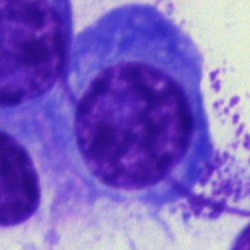

This is a plasma cell.